May-Grünwald-Giemsa/Pappenheim stain; bone marrow aspirate smear; 40× oil immersion.
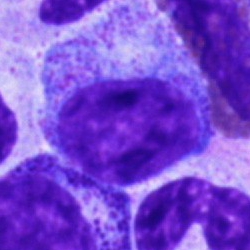
Q: What type of cell is this?
A: This is a promyelocyte.